Bone marrow smear:
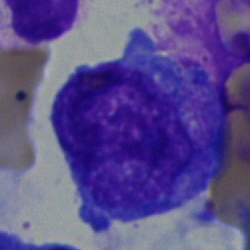
Cell type: blast cell.